Cropped around one cell. 100× oil immersion. Peripheral blood smear: 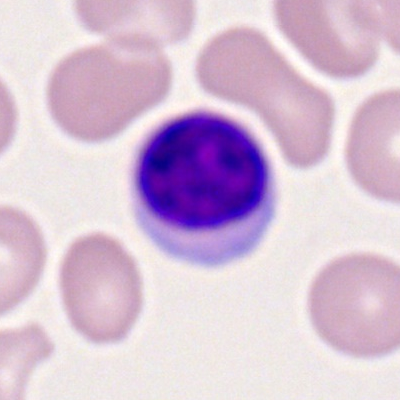
Cell type: typical lymphocyte.